40× oil immersion · bone marrow smear.
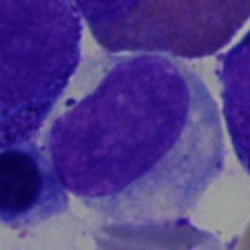This is a metamyelocyte.